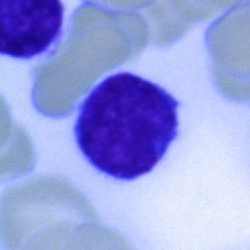Classification — lymphocyte.